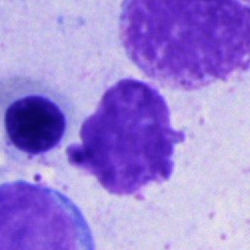{"cell_type": "erythroblast", "lineage": "erythroid"}